40× oil immersion; bone marrow aspirate smear; image size 250×250.
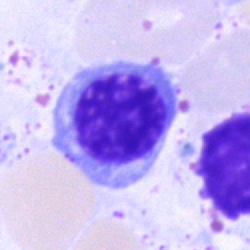
Morphology consistent with an erythroblast.